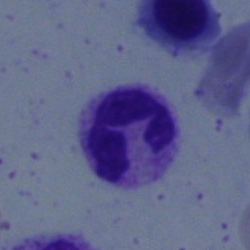 Polymorphonuclear neutrophil.